Cropped around one cell; bone marrow aspirate smear
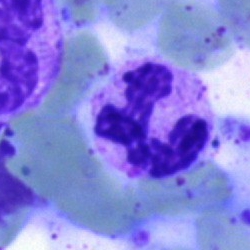
Cell = neutrophil (segmented).